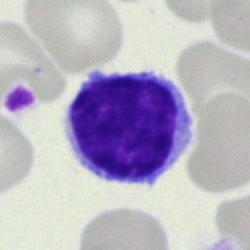Q: Identify the cell.
A: This is a lymphocyte.